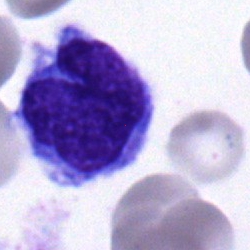Showing a monocyte.